Bone marrow smear: 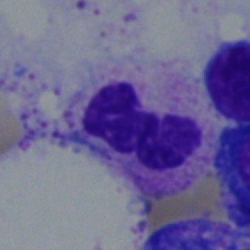 Showing a segmented neutrophil.